Bone marrow smear.
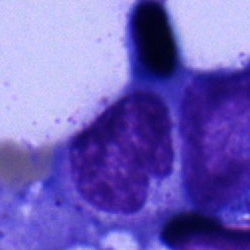 The morphological class is myelocyte.